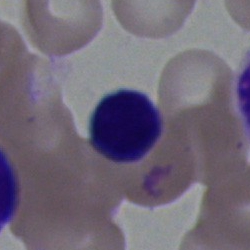Q: Which cell type is shown here?
A: It is a lymphocyte.